Peripheral blood smear.
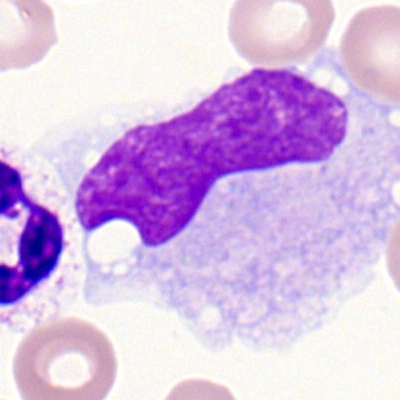Morphology consistent with a monocyte.